250×250. Bone marrow aspirate smear. 40× oil immersion:
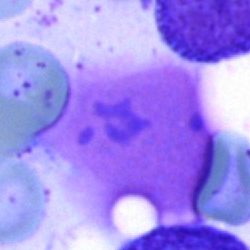
Cell at the center identified as an artefact.